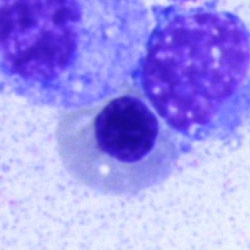
{"cell_type": "nucleated red blood cell", "lineage": "erythroid"}